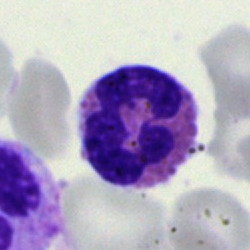
Cell type: eosinophilic granulocyte.